Bone marrow aspirate smear: 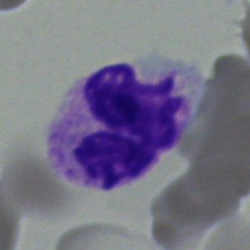
Band neutrophil.